Brightfield, 40× oil-immersion objective; bone marrow aspirate smear — 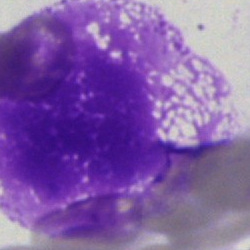 Morphological class — artifact.